Bone marrow smear:
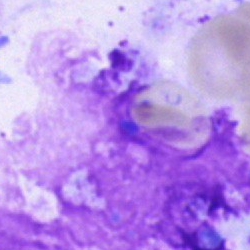

Morphology — artefact.